40× oil immersion; bone marrow smear: 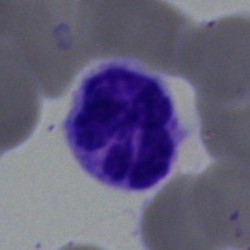
Showing a segmented neutrophil.